Peripheral blood film · cropped around one cell:
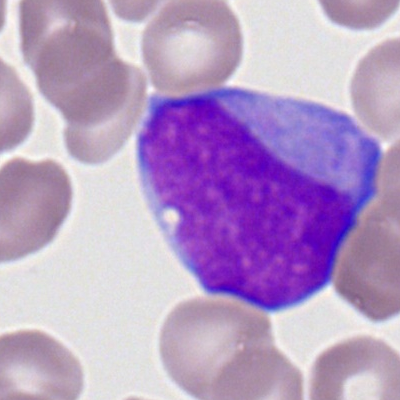A myeloblast.